Peripheral blood film: 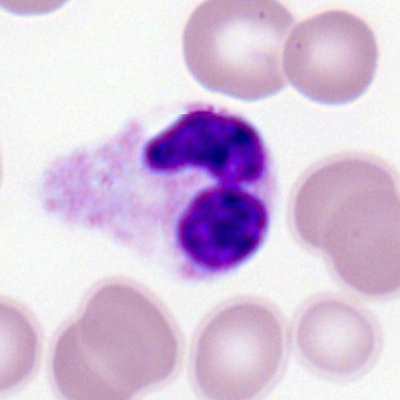
Morphological class: polymorphonuclear neutrophil.